Bone marrow smear; 40× objective, oil immersion
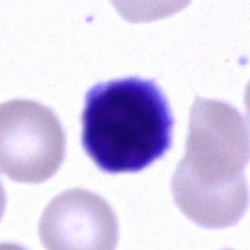
Impression — lymphocyte.